Bone marrow aspirate smear — 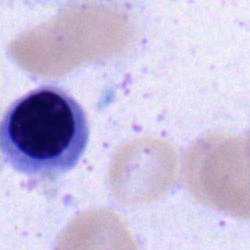
Q: Which cell type is shown here?
A: Nucleated red blood cell.